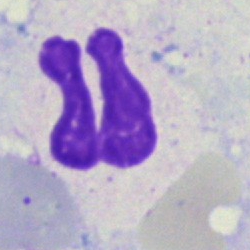 Cell type: artefact.